Brightfield, 40× oil-immersion objective; bone marrow smear; 250×250: 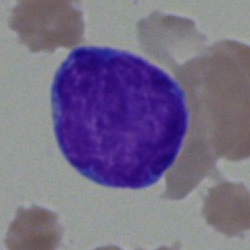 Morphological class — blast cell.